Bone marrow smear: 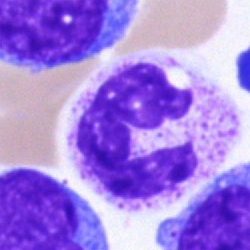 The classification is segmented neutrophil.